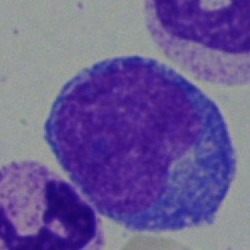 Classification: blast.